Brightfield microscopy, 40× oil immersion · bone marrow smear
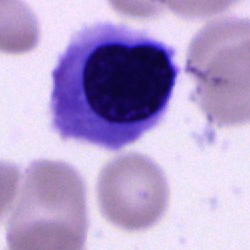 Showing a nucleated red blood cell.